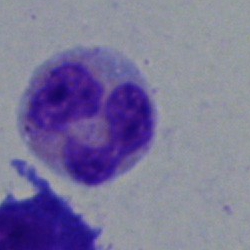

Polymorphonuclear neutrophil.